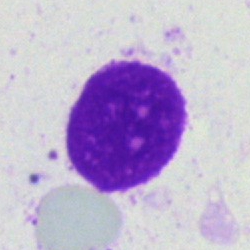

Q: What is shown here?
A: This is an artefact.